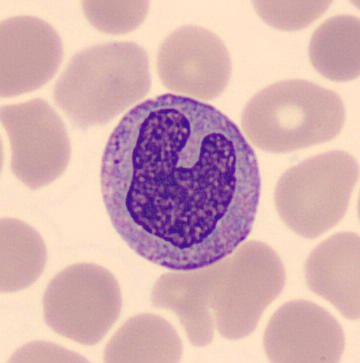 Q: What type of cell is this?
A: A monocyte.

Preparation: Peripheral blood smear · MGG-stained.